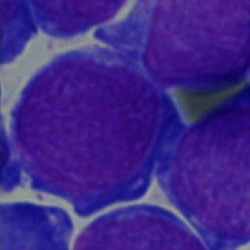Q: What type of cell is this?
A: This is a blast cell.